Bone marrow aspirate smear.
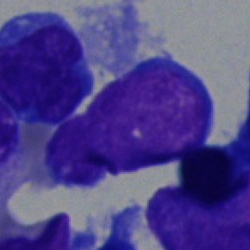 Cell type = blast cell.